Bone marrow aspirate smear: 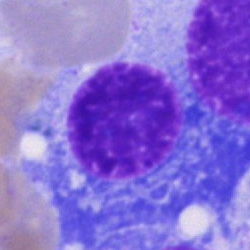 A plasmacyte.